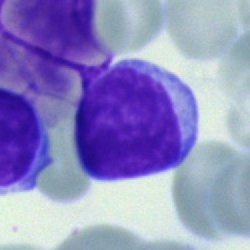 {"cell_type": "lymphocyte"}